Bone marrow aspirate smear: 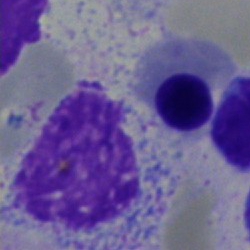

Cell: normoblast.